Bone marrow smear · 250×250 px.
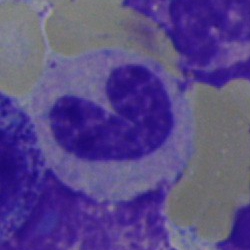{"cell_type": "band neutrophil", "lineage": "myeloid"}